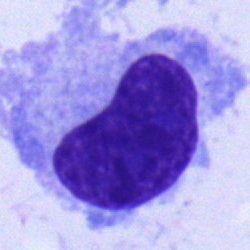

Cell type = plasmacyte.